Bone marrow aspirate smear
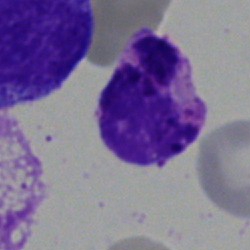Showing a basophilic granulocyte.